Bone marrow aspirate smear · 40× objective, oil immersion — 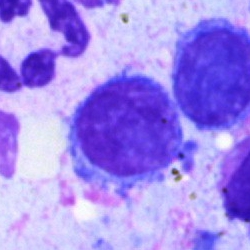The morphological class is lymphocyte.